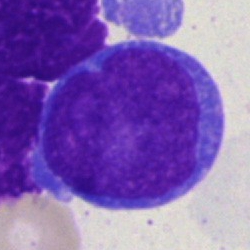
Bone marrow smear showing a blast.